Single-cell crop. 250×250 px. Bone marrow smear: 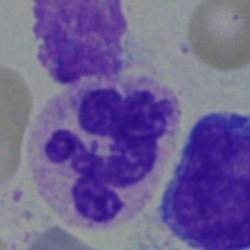
Q: What cell is this?
A: Neutrophil (segmented).